Bone marrow aspirate smear.
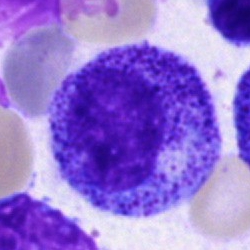
{"cell_type": "progranulocyte"}